Bone marrow smear; brightfield microscopy, 40× oil immersion: 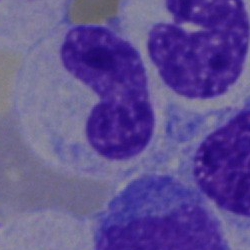Q: What is shown here?
A: Stab cell.